Bone marrow aspirate smear.
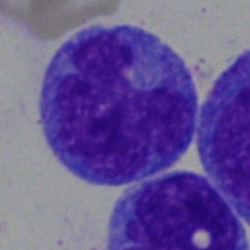 Q: What is the morphological classification of this cell?
A: A blast.